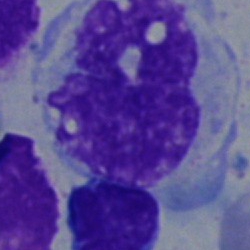 Specimen: bone marrow aspirate smear.
Classification: monocyte.
Lineage: myeloid.